Bone marrow aspirate smear.
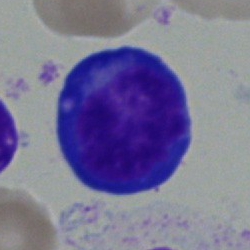

Proerythroblast.